Pappenheim-stained · bone marrow aspirate smear.
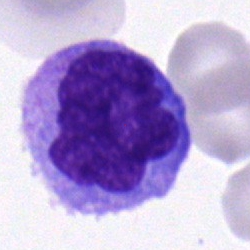 Specimen: bone marrow smear.
Classification: monocyte.
Lineage: myeloid.